Bone marrow smear · brightfield, 40× oil-immersion objective:
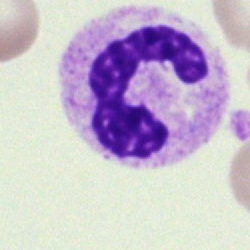
Showing a neutrophil (segmented).